Field centered on one cell. Bone marrow smear — 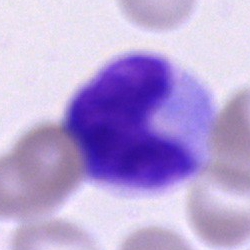Q: What type of cell is this?
A: An unidentifiable cell.